250 by 250 pixels. Cell of interest centered in the field. Bone marrow aspirate smear — 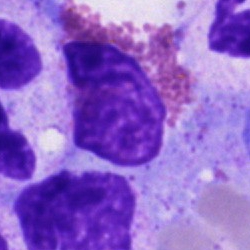

Cell type = eosinophilic granulocyte.